Romanowsky-stained · peripheral blood film · cell of interest centered in the field: 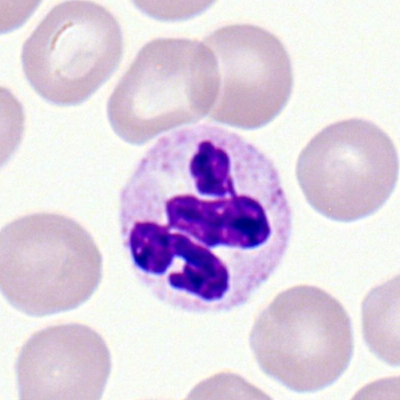Morphological class: segmented neutrophil.